250×250 px · bone marrow aspirate smear.
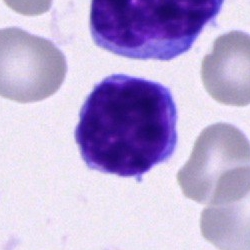 {"cell_type": "lymphocyte"}